Bone marrow aspirate smear:
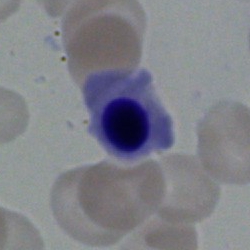

Q: What cell is this?
A: Normoblast.